40× oil immersion. Bone marrow smear. Cropped around one cell: 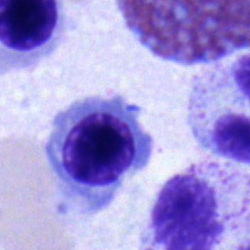
Morphology consistent with a nucleated red blood cell.